Peripheral blood film. 400 by 400 pixels.
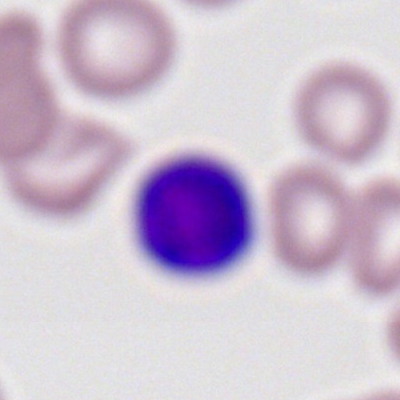Cell at the center identified as a typical lymphocyte.